Bone marrow smear — 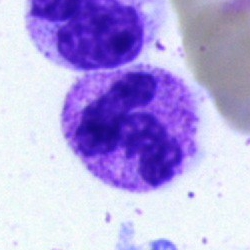

{"cell_type": "segmented neutrophil"}